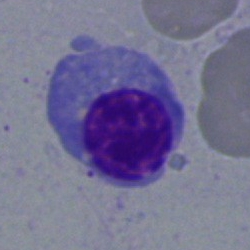
Bone marrow aspirate smear, cell at the center — nucleated red cell.